Bone marrow aspirate smear: 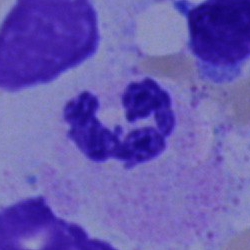

Cell at the center identified as a neutrophil (segmented).